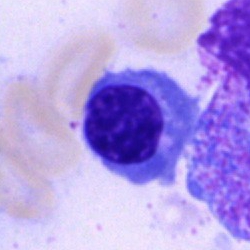 Morphology — nucleated red blood cell.